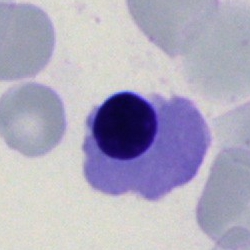 A nucleated red blood cell on a bone marrow smear.